Bone marrow aspirate smear: 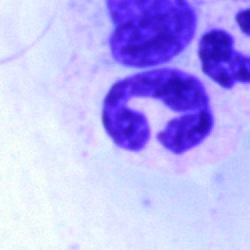
A neutrophil (segmented).